Cropped around one cell; peripheral blood smear:
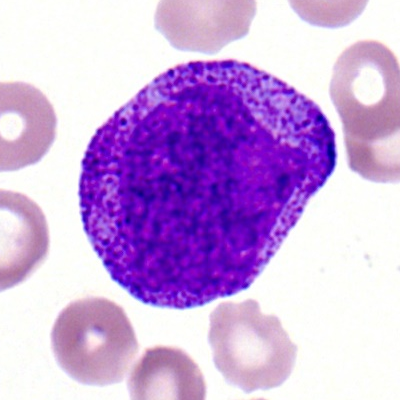 Cell: progranulocyte.